Cropped around one cell · 40× oil immersion · bone marrow aspirate smear — 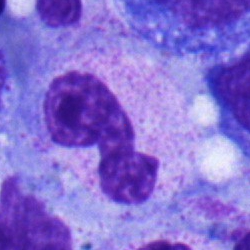 Q: What type of cell is this?
A: Segmented neutrophil.